Brightfield, 40× oil-immersion objective; bone marrow smear.
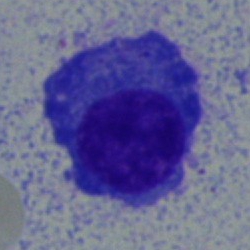 This is a plasmacyte.